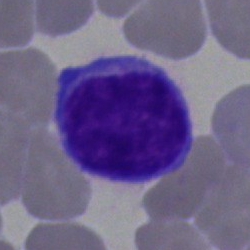Showing a lymphocyte.